Bone marrow aspirate smear:
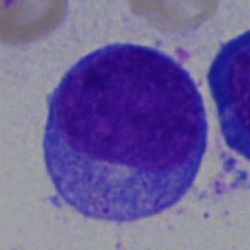 {"cell_type": "promyelocyte"}